Bone marrow smear:
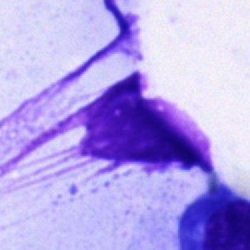

The morphological class is artefact.